40× oil immersion; single-cell crop; bone marrow aspirate smear: 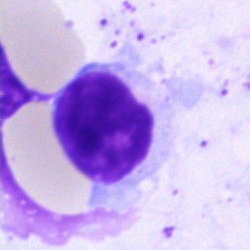
The cell shown is a lymphocyte.